Bone marrow aspirate smear
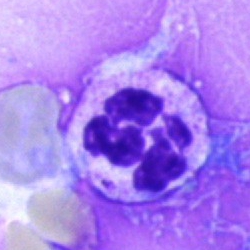

Classification = segmented neutrophil.